Bone marrow smear
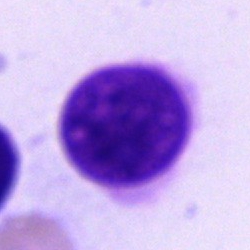 Cell type = artifact.